Bone marrow smear.
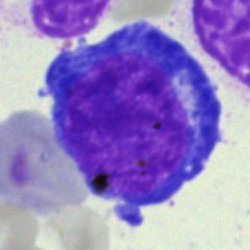
This is a proerythroblast.